Bone marrow aspirate smear
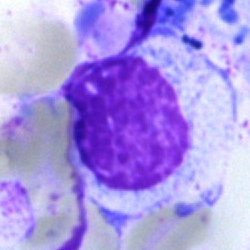
Classification: artefact.